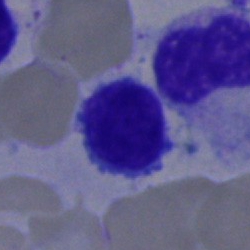Specimen: bone marrow aspirate smear.
Classification: lymphocyte.